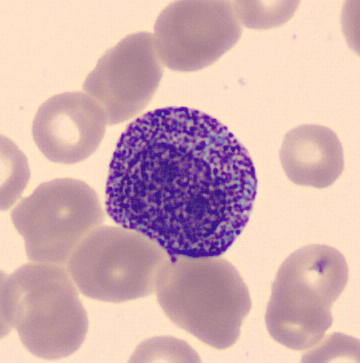Image: May Grünwald-Giemsa stain · peripheral blood smear.

This is a progranulocyte.